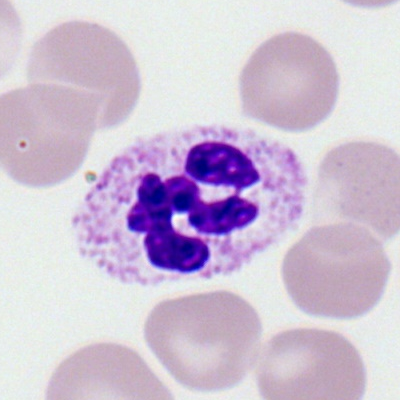 Segmented neutrophil.